Bone marrow smear · brightfield, 40× oil-immersion objective — 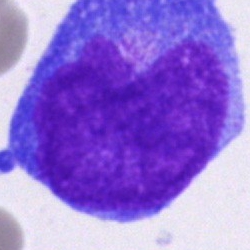

Specimen: bone marrow smear.
Morphological class: blast cell.